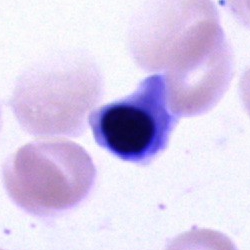

The cell shown is a normoblast.